Bone marrow aspirate smear: 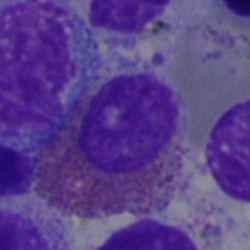
Classification = eosinophilic granulocyte.